Bone marrow aspirate smear: 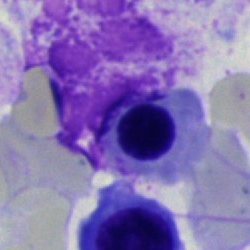Cell = nucleated red blood cell.